Bone marrow aspirate smear; 250×250.
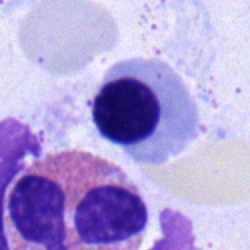

Q: What is the morphological classification of this cell?
A: A nucleated red blood cell.